Cell of interest centered in the field · bone marrow aspirate smear — 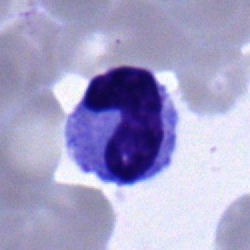

{"cell_type": "band-form neutrophil", "lineage": "myeloid"}